Pappenheim-stained · bone marrow smear — 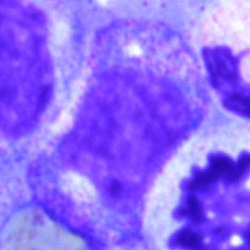Morphology consistent with a metamyelocyte.